Bone marrow aspirate smear.
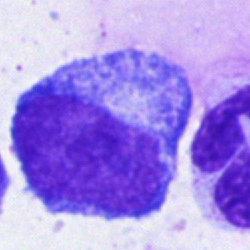Showing a progranulocyte.